Bone marrow aspirate smear: 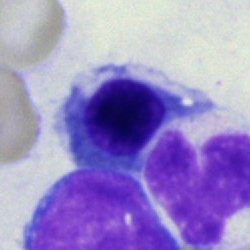 Showing a nucleated red cell.